Single-cell crop · bone marrow aspirate smear:
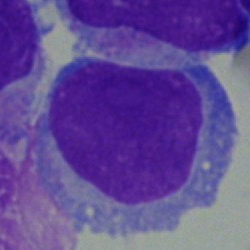 This is a blast.